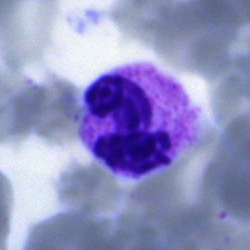
Q: Which cell type is shown here?
A: A polymorphonuclear neutrophil.